Bone marrow smear
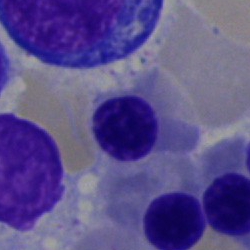 Cell — nucleated red blood cell.